Bone marrow smear; 40× objective, oil immersion; 250×250 px.
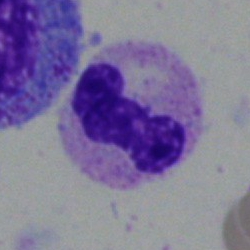 This is a polymorphonuclear neutrophil.